Bone marrow smear
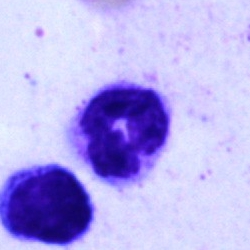Specimen: bone marrow smear.
Cell: polymorphonuclear neutrophil.